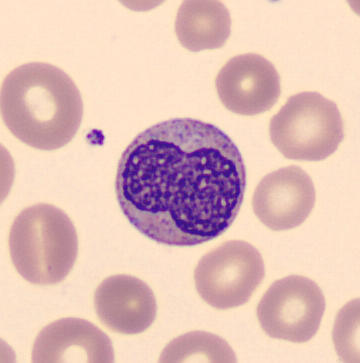 A metamyelocyte on a peripheral blood smear.